May-Grünwald-Giemsa/Pappenheim stain; bone marrow aspirate smear; image size 250×250: 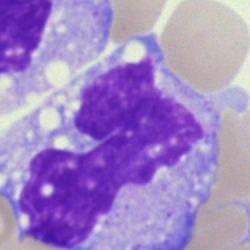Q: What is shown here?
A: Monocyte.